250×250. Bone marrow smear. May-Grünwald-Giemsa/Pappenheim stain:
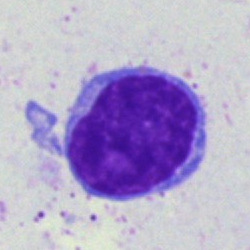 Q: Identify the cell.
A: It is a lymphocyte.